Bone marrow aspirate smear · single-cell crop · brightfield, 40× oil-immersion objective:
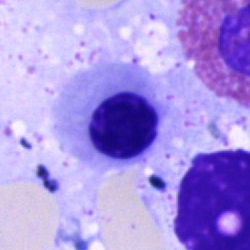
A nucleated red blood cell.